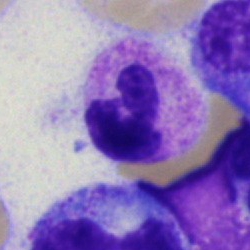Q: What type of cell is this?
A: It is a segmented neutrophil.